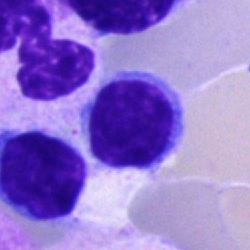Cell type: lymphocyte.